Bone marrow aspirate smear.
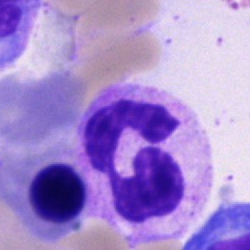

Q: What type of cell is this?
A: It is a segmented neutrophil.